Bone marrow smear: 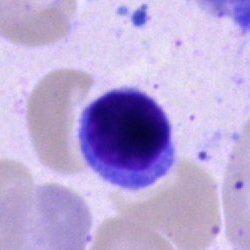Cell: lymphocyte.